Bone marrow smear:
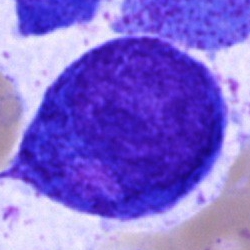Cell type: progranulocyte.